Field centered on one cell; bone marrow aspirate smear
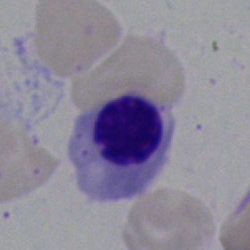Specimen: bone marrow smear.
Morphological class: nucleated red cell.
Lineage: erythroid.